Bone marrow aspirate smear:
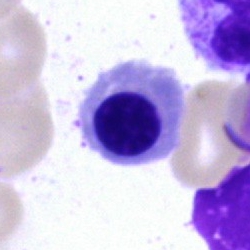Q: Which cell type is shown here?
A: A nucleated red cell.